Brightfield microscopy, 40× oil immersion · bone marrow smear · cell of interest centered in the field:
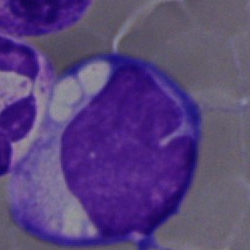 Cell = monocyte.